250×250 px; bone marrow aspirate smear — 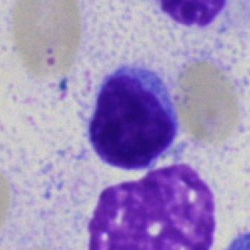Morphology → lymphocyte.